Bone marrow smear:
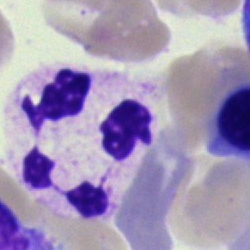 Impression → polymorphonuclear neutrophil.